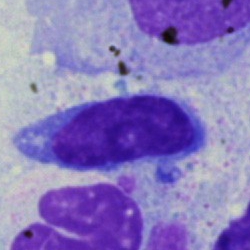Single-cell crop from a bone marrow smear: lymphocyte.